Bone marrow aspirate smear: 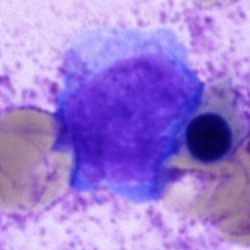Specimen: bone marrow aspirate smear.
Classification: blast.